Bone marrow smear — 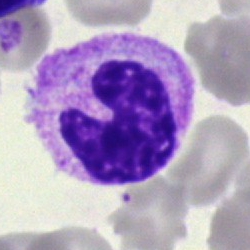 The cell shown is a neutrophil (band).